Peripheral blood smear. Romanowsky-type stain — 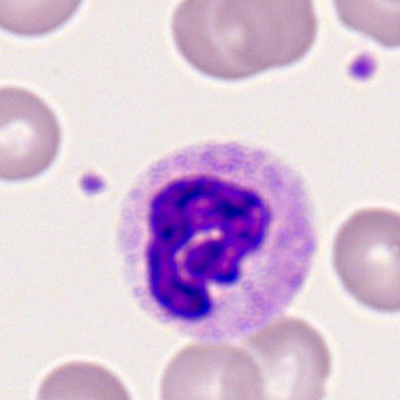 The cell type is polymorphonuclear neutrophil.